Bone marrow aspirate smear; May-Grünwald-Giemsa/Pappenheim stain
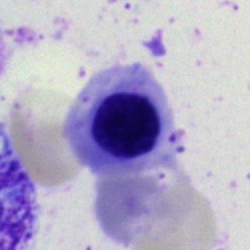
This is an erythroblast.